Bone marrow aspirate smear · single-cell crop · May-Grünwald-Giemsa stain: 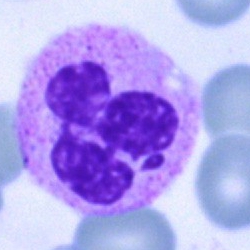

Specimen: bone marrow smear.
Cell type: segmented neutrophil.